Bone marrow aspirate smear: 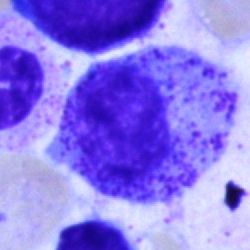

Cell: promyelocyte.